Bone marrow smear.
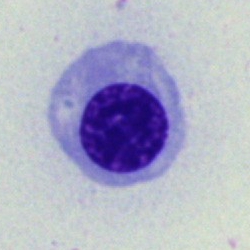

Cell at the center identified as a normoblast.